Cropped around one cell; bone marrow aspirate smear; 40× objective, oil immersion: 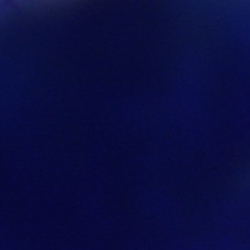

Showing an artifact.